Bone marrow aspirate smear. MGG-stained. 250×250 px: 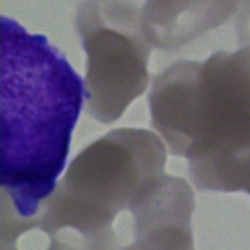 The cell is blast.